Peripheral blood film · field centered on one cell
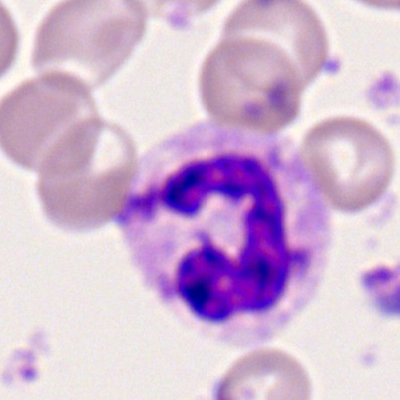 Specimen: peripheral blood smear.
Cell: polymorphonuclear neutrophil.
Lineage: myeloid.